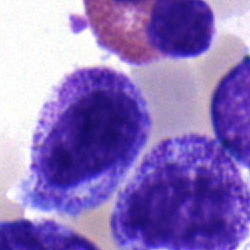
Morphology → myelocyte.